Bone marrow aspirate smear:
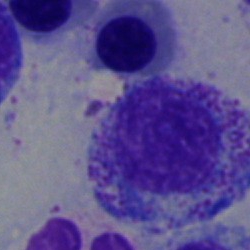
This is a myelocyte.